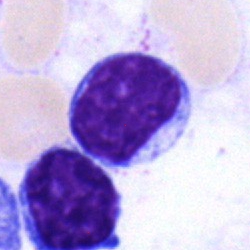
Morphology → lymphocyte.